Bone marrow aspirate smear. Cropped around one cell — 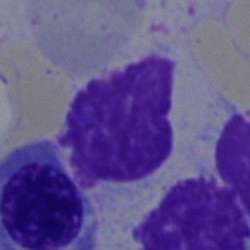

{"cell_type": "artefact"}